Bone marrow smear; cell of interest centered in the field
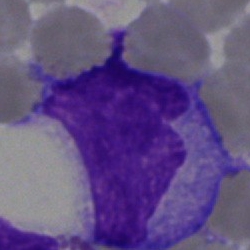

Specimen: bone marrow smear.
Cell: monocyte.